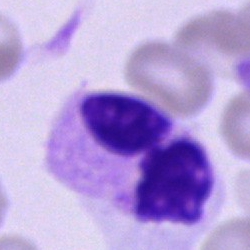 Q: What type of cell is this?
A: A segmented neutrophil.